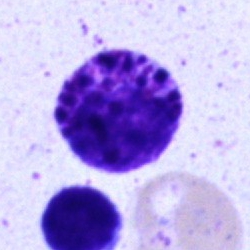 Bone marrow smear showing a basophil.